Single-cell crop. Romanowsky-stained. Peripheral blood film: 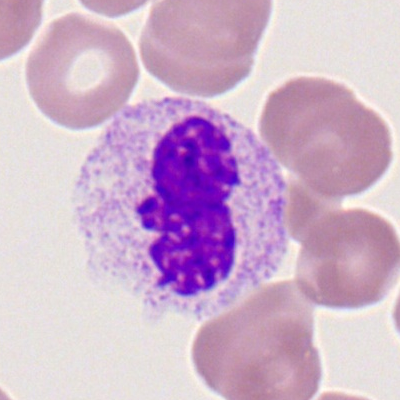The classification is polymorphonuclear neutrophil.